Image size 250×250. Bone marrow smear: 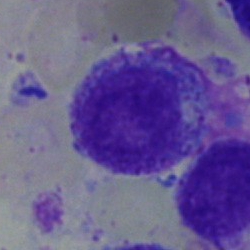Q: What type of cell is this?
A: A myelocyte.